Bone marrow smear: 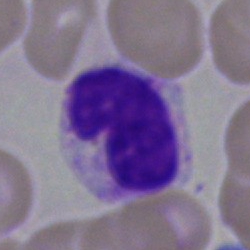Cell at the center identified as a basophilic granulocyte.